Bone marrow smear: 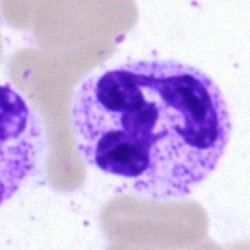

This is a neutrophil (segmented).